Bone marrow smear: 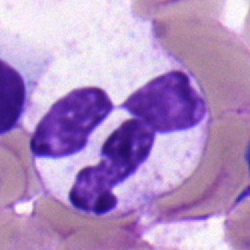

{"cell_type": "segmented neutrophil", "lineage": "myeloid"}